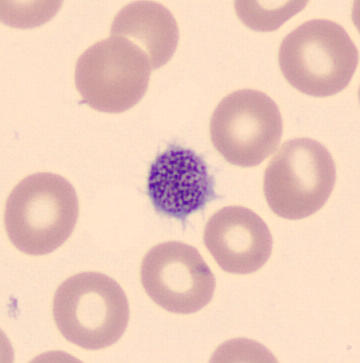Image: Peripheral blood film. Q: What is shown here?
A: It is a platelet (thrombocyte).